Bone marrow smear
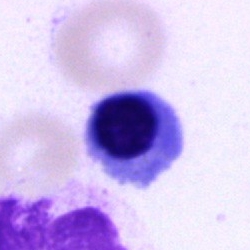
Morphology → nucleated red cell.